Bone marrow aspirate smear; cropped around one cell; MGG-stained — 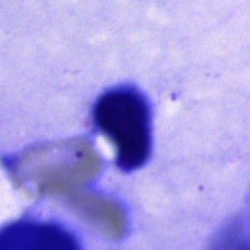

Cell: artefact.